Cell of interest centered in the field · bone marrow aspirate smear:
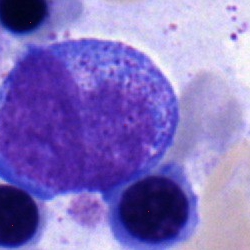 Morphology consistent with a progranulocyte.